Peripheral blood film
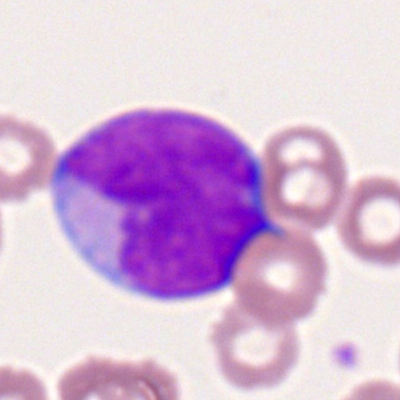

Cell — myeloid blast.